Bone marrow smear:
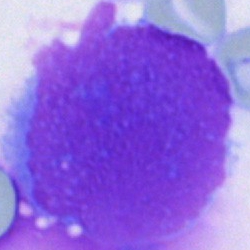
Q: What is shown here?
A: Artifact.